Bone marrow smear
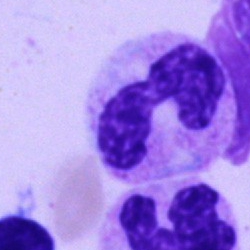
Cell = segmented neutrophil.